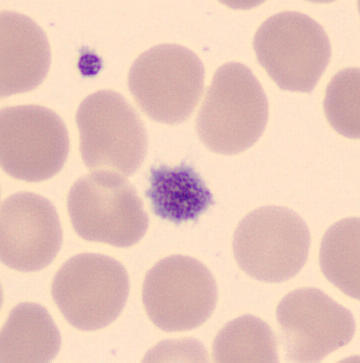

Peripheral blood film.

Impression → platelet (thrombocyte).